Bone marrow aspirate smear. 40× objective, oil immersion — 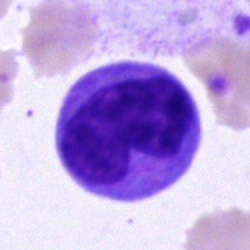
Cell type — monocyte.